Peripheral blood smear — 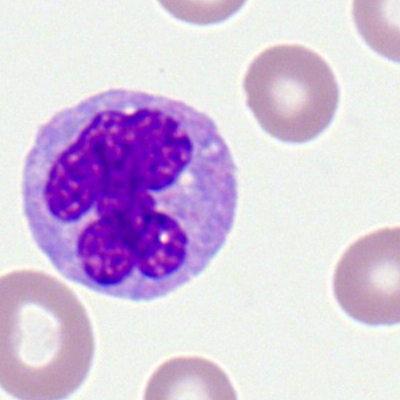
The cell shown is a monocyte.